250×250; bone marrow aspirate smear
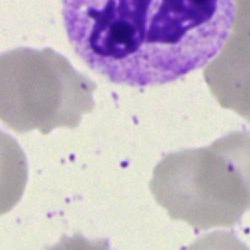
Q: What is shown here?
A: Polymorphonuclear neutrophil.